Single-cell crop · bone marrow smear — 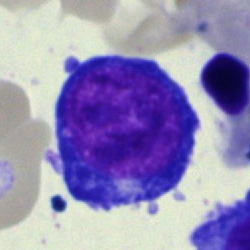This is a proerythroblast.